Bone marrow smear; 40× oil immersion; Pappenheim-stained
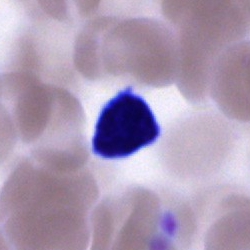
An unidentifiable cell.